Bone marrow aspirate smear. MGG-stained: 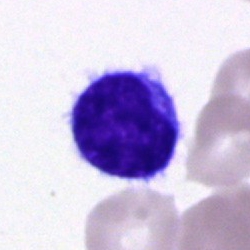 Specimen: bone marrow smear.
Cell: lymphocyte.